Bone marrow smear; 40× objective, oil immersion
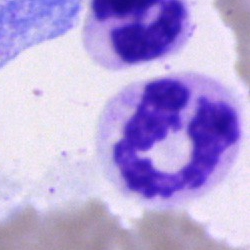

Cell type — neutrophil (segmented).